Peripheral blood film · cell of interest centered in the field.
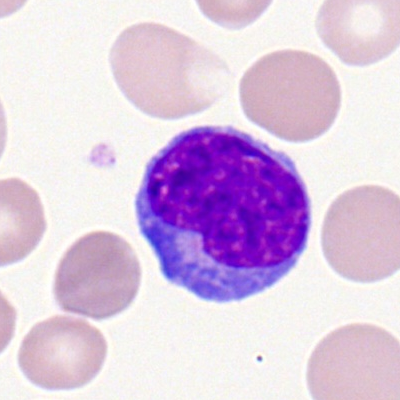 Specimen: peripheral blood film.
Classification: typical lymphocyte.
Lineage: lymphoid.